Bone marrow smear. Pappenheim-stained.
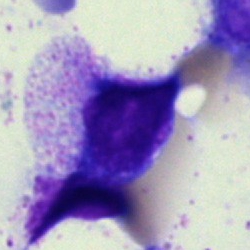Q: What is shown here?
A: An artifact.